Bone marrow aspirate smear — 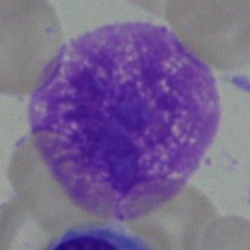

Morphology — artifact.